Bone marrow smear. Cell of interest centered in the field: 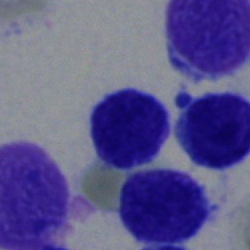

Specimen: bone marrow aspirate smear.
Cell: lymphocyte.
Lineage: lymphoid.